Bone marrow smear · 40× oil immersion · single-cell crop: 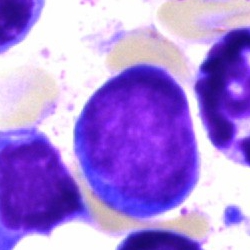
Showing a pronormoblast.